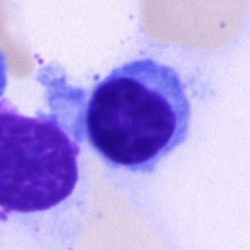 Q: Identify the cell.
A: A lymphocyte.